Bone marrow aspirate smear.
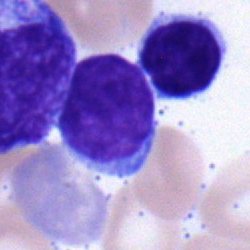 Lymphocyte.